May-Grünwald-Giemsa/Pappenheim stain · bone marrow smear — 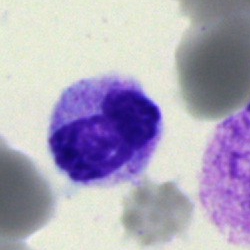
Band-form neutrophil.